Bone marrow smear.
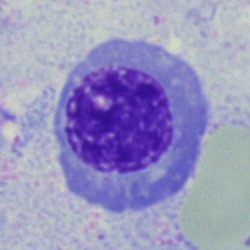 Q: What cell is this?
A: Nucleated red cell.